Peripheral blood film. 360×363 px. Automated cell imaging (CellaVision DM96).
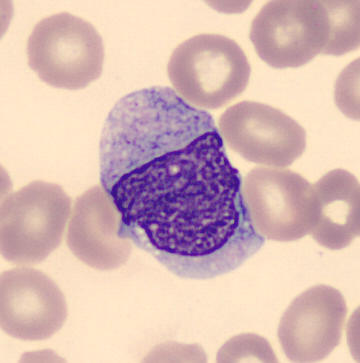Q: Identify the cell.
A: Monocyte.